40× objective, oil immersion. 250×250. Bone marrow smear:
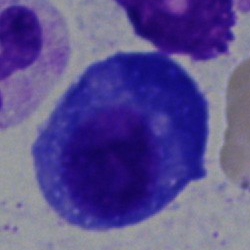

Morphology consistent with a plasmacyte.